Bone marrow smear. Field centered on one cell: 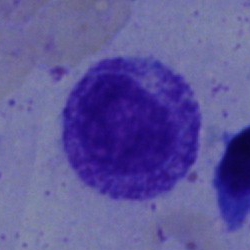 Cell type: myelocyte.